Bone marrow aspirate smear.
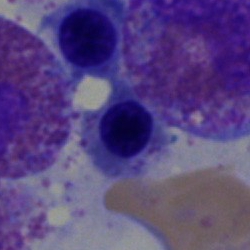
The cell is nucleated red blood cell.